250×250. Bone marrow aspirate smear.
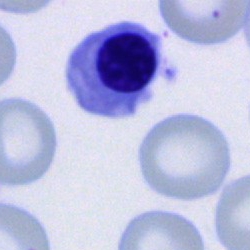 Erythroblast.